250×250 · bone marrow smear — 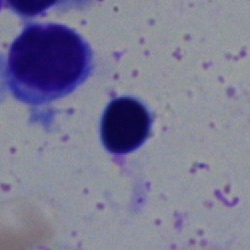Specimen: bone marrow aspirate smear.
Classification: nucleated red blood cell.
Lineage: erythroid.